Bone marrow aspirate smear.
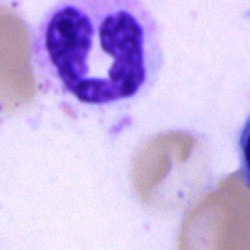

The cell shown is a polymorphonuclear neutrophil.